Bone marrow smear
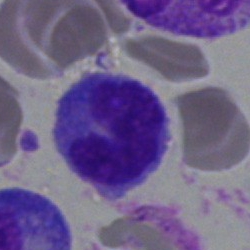

Q: What cell is this?
A: Monocyte.